Peripheral blood film — 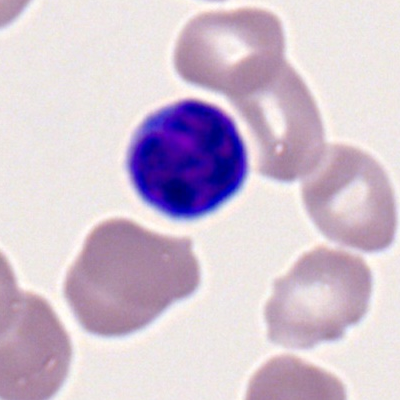
Impression — lymphocyte.